Bone marrow aspirate smear.
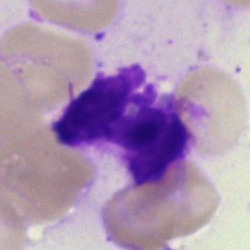
Morphology consistent with an artifact.